Bone marrow smear; brightfield, 40× oil-immersion objective:
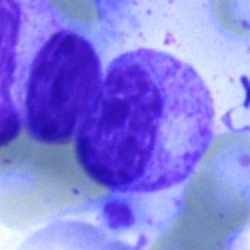A myelocyte.